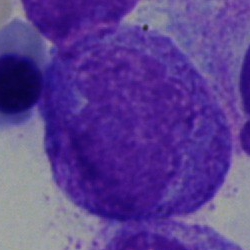 The cell type is progranulocyte.